Bone marrow aspirate smear: 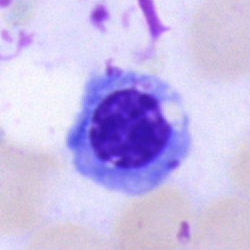Impression — erythroblast.